Bone marrow aspirate smear.
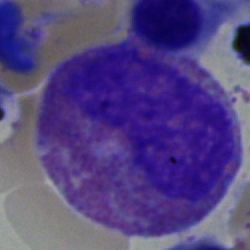 Cell: eosinophilic granulocyte.